Bone marrow aspirate smear
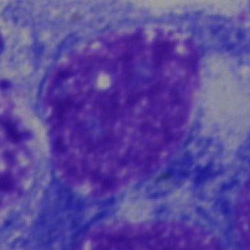Morphological class: artifact.